Brightfield, 40× oil-immersion objective. Bone marrow smear. Pappenheim-stained.
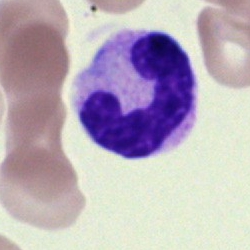
Morphology consistent with a band-form neutrophil.